Bone marrow smear: 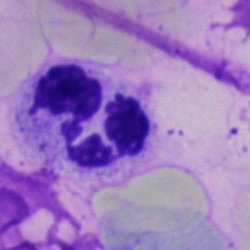 The cell shown is a neutrophil (segmented).